Bone marrow aspirate smear:
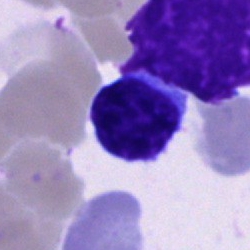 Q: Which cell type is shown here?
A: It is a lymphocyte.